Bone marrow smear.
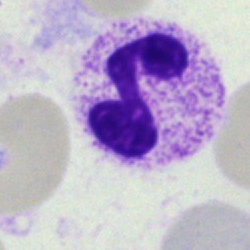

Morphological class = neutrophil (segmented).